Peripheral blood smear. CellaVision DM96 digital cell image:
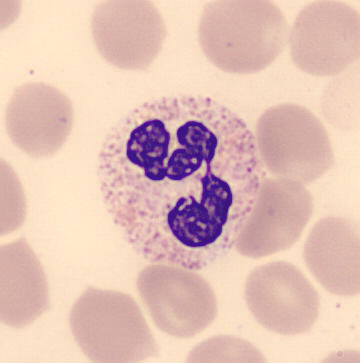 Cell type = segmented neutrophil.